400 by 400 pixels. Peripheral blood smear
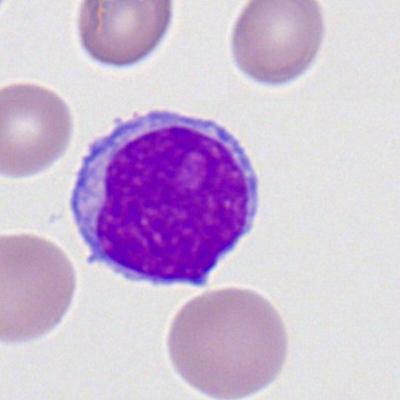

Cell at the center identified as a myeloid blast.